Bone marrow aspirate smear.
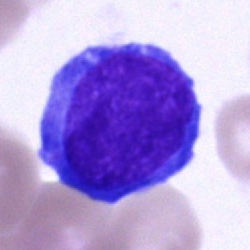

A blast cell.